250×250 px. Bone marrow smear:
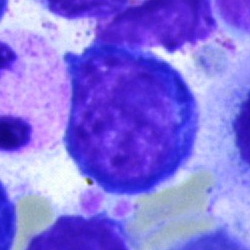Nucleated red blood cell.